Brightfield microscopy, 40× oil immersion. Bone marrow aspirate smear.
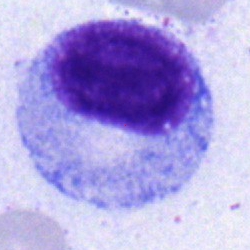 Specimen: bone marrow smear.
Cell: promyelocyte.
Lineage: myeloid.